Bone marrow aspirate smear — 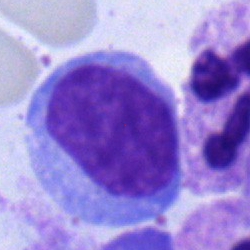 The cell shown is a blast.